Bone marrow smear.
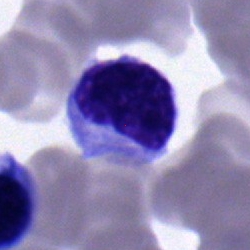 Morphology → monocyte.